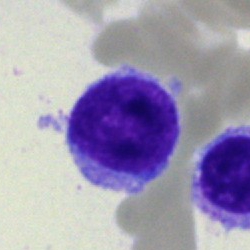Q: What type of cell is this?
A: It is a blast.